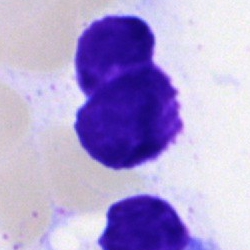
Specimen: bone marrow smear.
Cell type: artifact.